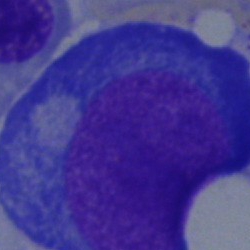Single-cell crop from a bone marrow smear: pronormoblast.